Bone marrow smear. Pappenheim-stained. 40× objective, oil immersion
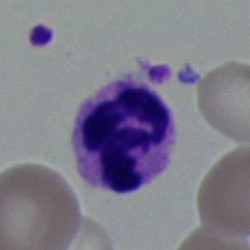
{"cell_type": "neutrophil (segmented)"}